Bone marrow aspirate smear
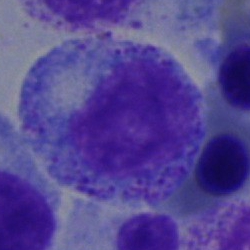 Specimen: bone marrow aspirate smear.
Cell type: promyelocyte.
Lineage: myeloid.